40× oil immersion. 250×250. Bone marrow aspirate smear
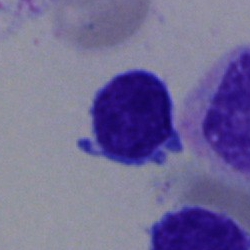

Lymphocyte.